Bone marrow smear: 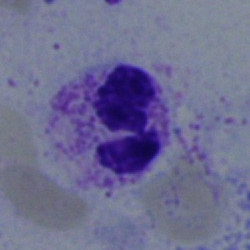 A polymorphonuclear neutrophil.